Bone marrow smear.
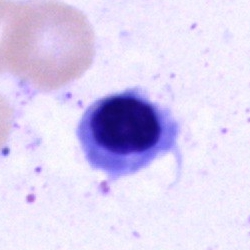

Q: What is shown here?
A: Promyelocyte.